Cropped around one cell. Bone marrow smear — 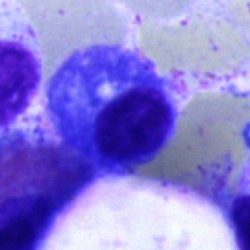 Morphology → plasma cell.